Image size 250×250; bone marrow aspirate smear; 40× objective, oil immersion.
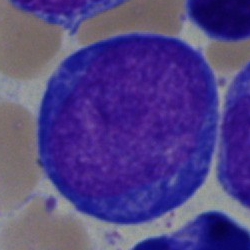 Q: What cell is this?
A: It is a pronormoblast.